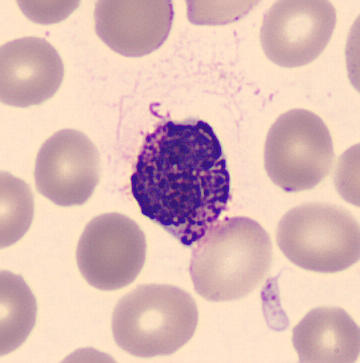

Morphological class — basophilic granulocyte.

Preparation: Peripheral blood smear.